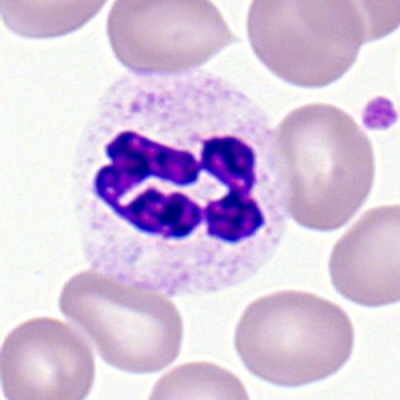 Q: What is shown here?
A: Segmented neutrophil.